Bone marrow smear — 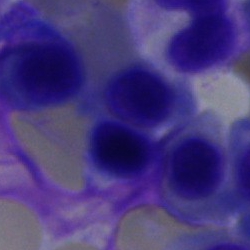
Q: What type of cell is this?
A: This is a nucleated red cell.